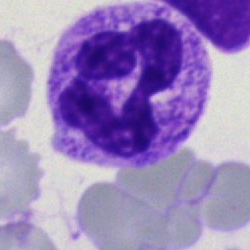Specimen: bone marrow aspirate smear.
Cell type: polymorphonuclear neutrophil.
Lineage: myeloid.